Bone marrow smear. Cropped around one cell. 40× oil immersion — 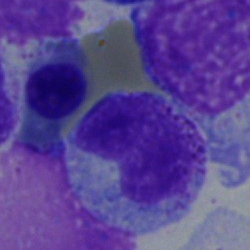
Specimen: bone marrow smear.
Classification: metamyelocyte.